Bone marrow aspirate smear · 40× objective, oil immersion:
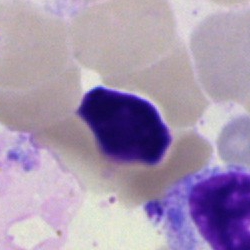 Classification: artefact.